Bone marrow aspirate smear: 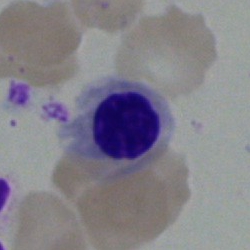

Morphology consistent with a normoblast.